Single-cell crop. May-Grünwald-Giemsa stain. Bone marrow smear — 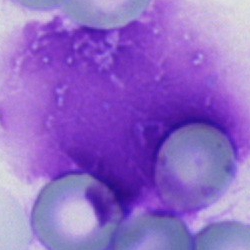
Morphology consistent with an artefact.